40× objective, oil immersion · bone marrow aspirate smear — 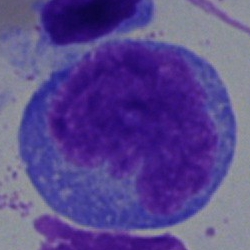

Showing a blast cell.